Peripheral blood smear:
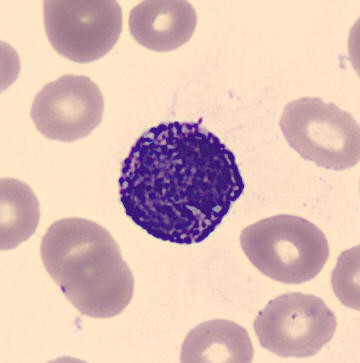

Q: What is the morphological classification of this cell?
A: Basophil.